Bone marrow smear — 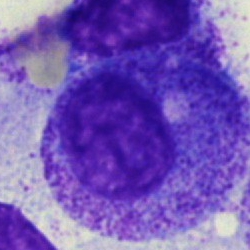
A progranulocyte.